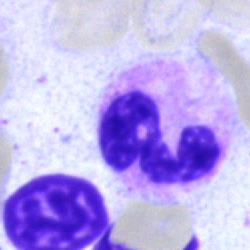 A polymorphonuclear neutrophil.